Bone marrow smear: 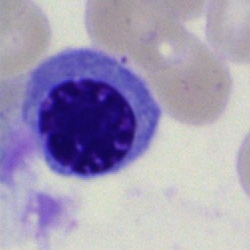A nucleated red cell.